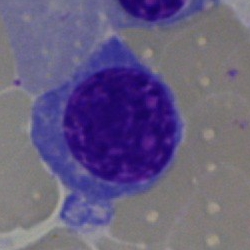

An erythroblast on a bone marrow smear.